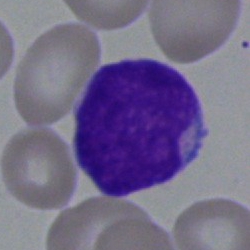Bone marrow aspirate smear, cell at the center — blast cell.